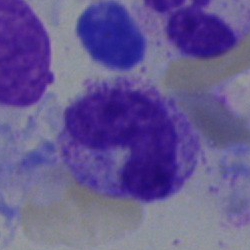Q: What is the morphological classification of this cell?
A: This is a neutrophil (band).